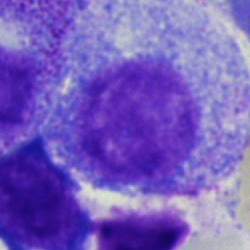 Morphology → promyelocyte.